Bone marrow smear
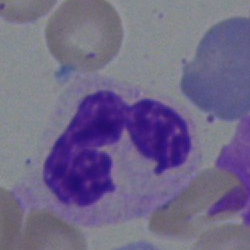Q: Which cell type is shown here?
A: This is a segmented neutrophil.